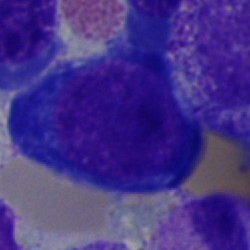 Specimen: bone marrow smear.
Classification: proerythroblast.